Bone marrow smear
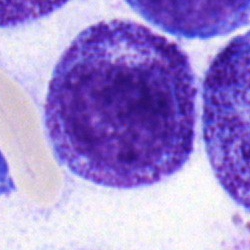

Morphology consistent with a promyelocyte.